Bone marrow smear · cell of interest centered in the field — 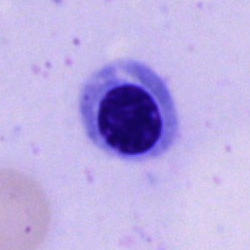Normoblast.